Image size 400×400. Peripheral blood film:
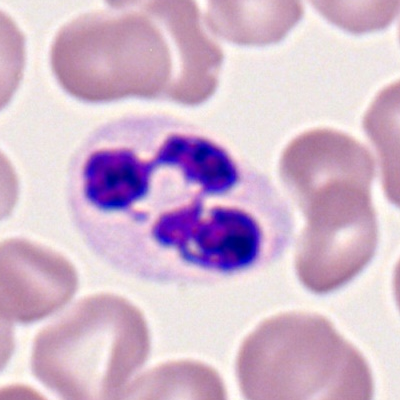
Cell at the center identified as a segmented neutrophil.